Bone marrow smear: 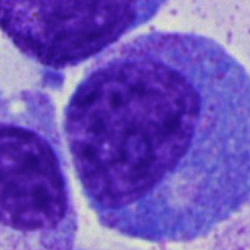

Q: What cell is this?
A: Progranulocyte.